Bone marrow aspirate smear · 40× objective, oil immersion: 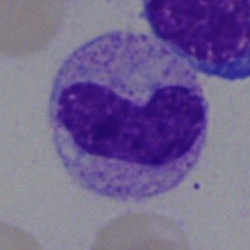A stab cell.